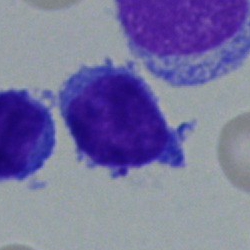
Lymphocyte.